Bone marrow smear; May-Grünwald-Giemsa stain — 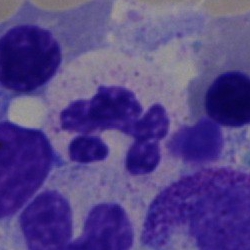Cell = segmented neutrophil.